Bone marrow smear; cell of interest centered in the field:
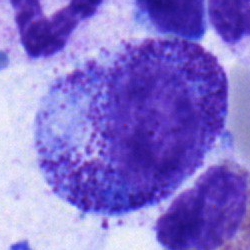Cell = promyelocyte.